Cell of interest centered in the field · peripheral blood film:
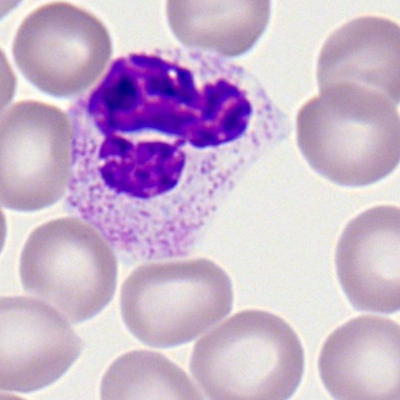

Cell at the center identified as a polymorphonuclear neutrophil.